Bone marrow aspirate smear; Pappenheim-stained; 250 by 250 pixels:
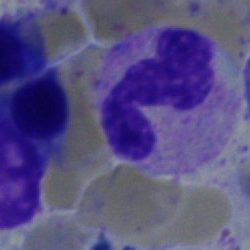The classification is polymorphonuclear neutrophil.